Bone marrow smear. 250 by 250 pixels. 40× objective, oil immersion: 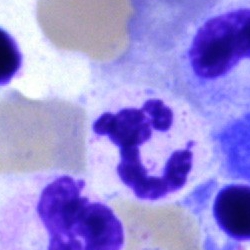
{"cell_type": "segmented neutrophil", "lineage": "myeloid"}